Bone marrow aspirate smear.
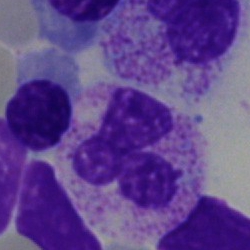
Specimen: bone marrow aspirate smear.
Cell type: neutrophil (segmented).